Bone marrow smear: 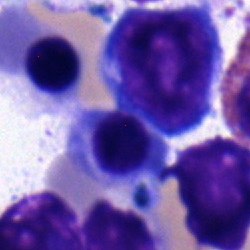Morphology consistent with a nucleated red cell.